Peripheral blood smear. Romanowsky stain.
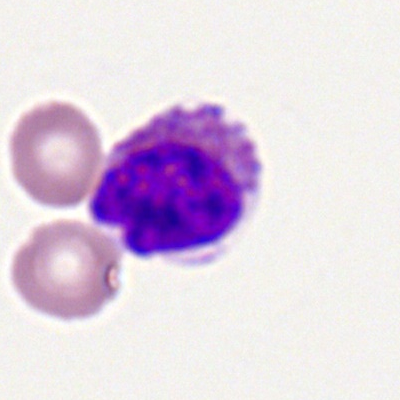

Morphology → eosinophil.